Bone marrow smear; brightfield, 40× oil-immersion objective: 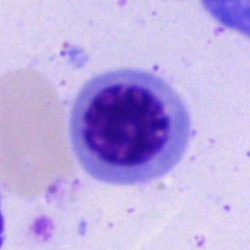
Morphology consistent with an erythroblast.